Pappenheim-stained; bone marrow smear:
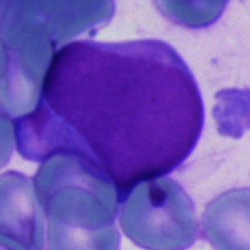

Q: Identify the cell.
A: This is a blast.